Bone marrow aspirate smear · field centered on one cell.
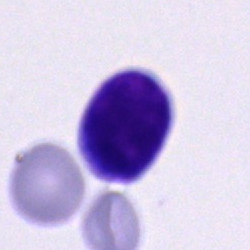 Specimen: bone marrow aspirate smear.
Classification: blast cell.